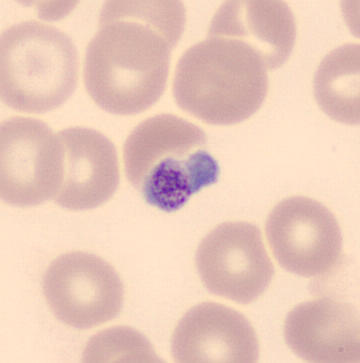

Q: What is shown here?
A: It is a platelet.
Acquisition: 360 by 363 pixels. Peripheral blood smear.